Bone marrow aspirate smear
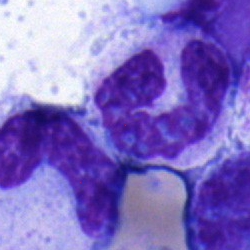 Cell type: band neutrophil.